Field centered on one cell. Bone marrow smear.
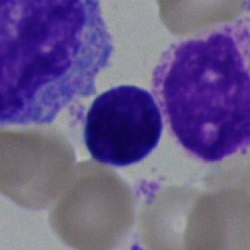 The cell shown is a lymphocyte.